Bone marrow smear:
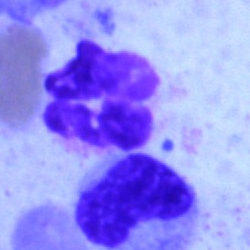Cell at the center identified as a segmented neutrophil.